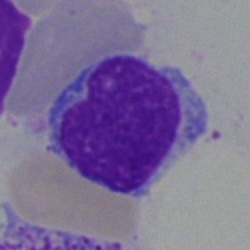 This is an artifact.